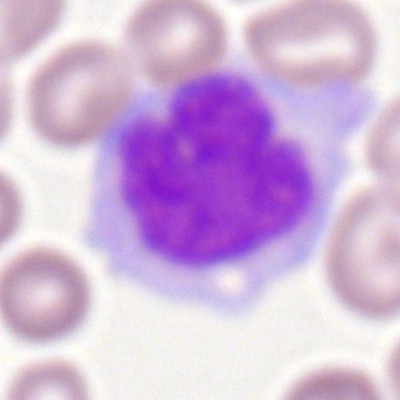Morphology consistent with a monocyte.